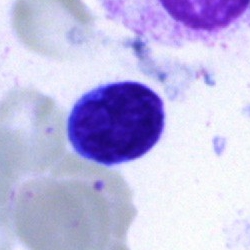 A lymphocyte.